Bone marrow smear · May-Grünwald-Giemsa/Pappenheim stain: 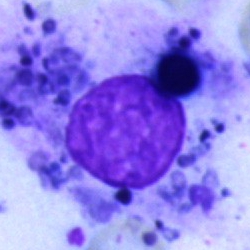 Morphology consistent with an artefact.